Bone marrow smear — 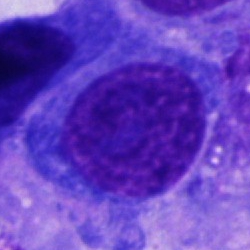Q: What cell is this?
A: An other cell.